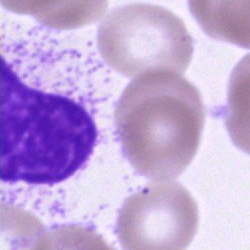

The classification is unidentifiable cell.